Bone marrow smear — 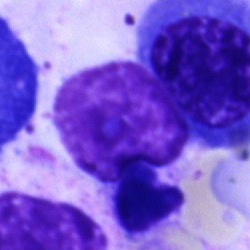
Morphology → artifact.